Bone marrow smear.
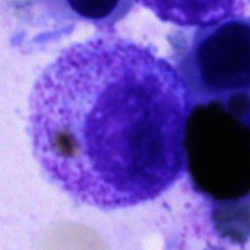Cell at the center identified as a promyelocyte.